Brightfield microscopy, 40× oil immersion; bone marrow aspirate smear:
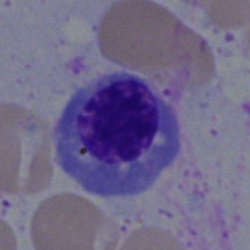

Q: Identify the cell.
A: This is a nucleated red cell.